Bone marrow aspirate smear — 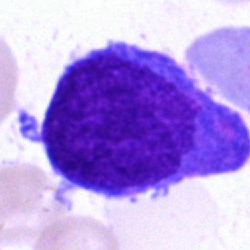A blast.